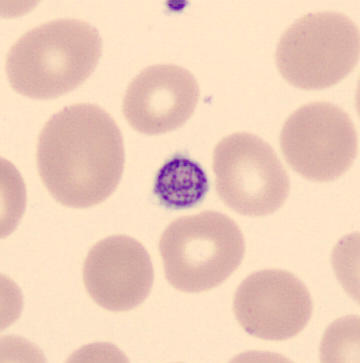 This is a platelet. 360×363; peripheral blood smear.